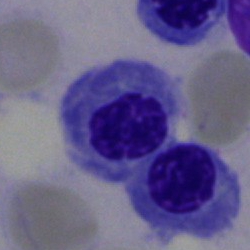 The morphological class is nucleated red cell.